Peripheral blood smear
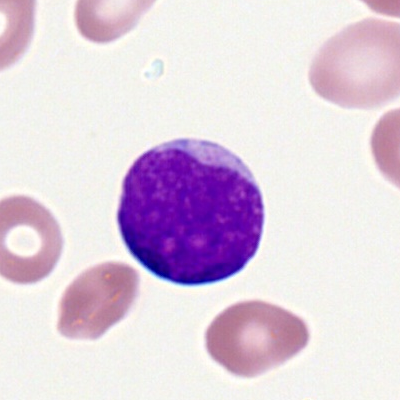
The cell shown is a myeloblast.